Bone marrow smear · May-Grünwald-Giemsa/Pappenheim stain — 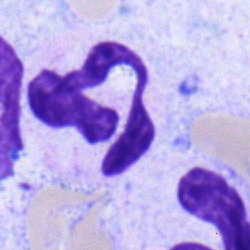

Morphology consistent with a polymorphonuclear neutrophil.